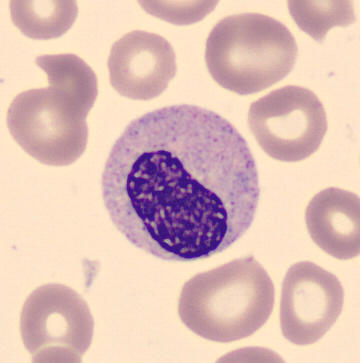

{"cell_type": "metamyelocyte", "lineage": "myeloid"}
Image: Image size 360×363. MGG stain. Peripheral blood film.